Field centered on one cell · May-Grünwald-Giemsa stain · bone marrow aspirate smear
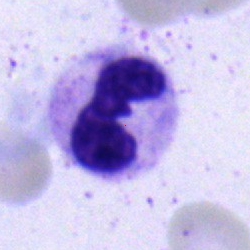

Showing a polymorphonuclear neutrophil.